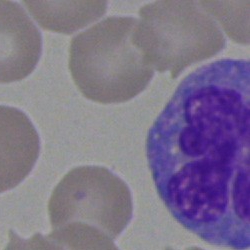

Specimen: bone marrow smear.
Cell type: unidentifiable cell.